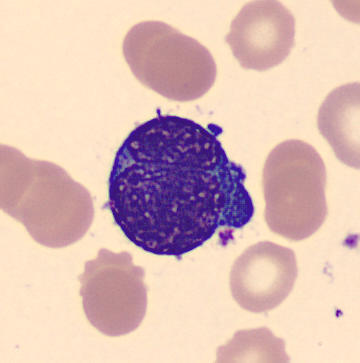 Image: Single-cell crop.

Specimen: peripheral blood smear.
Classification: nucleated red blood cell.
Lineage: erythroid.